Single-cell crop. Bone marrow smear. Brightfield microscopy, 40× oil immersion:
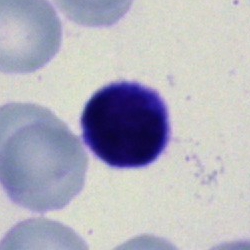

Q: What cell is this?
A: This is a lymphocyte.